Bone marrow smear; 250×250; brightfield, 40× oil-immersion objective
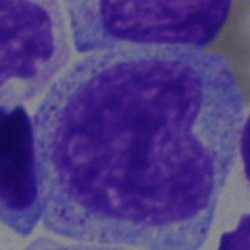{"cell_type": "promyelocyte"}